Field centered on one cell. Bone marrow aspirate smear:
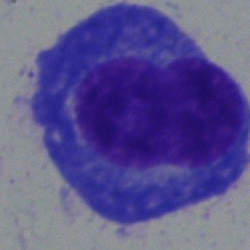

Morphology consistent with a plasmacyte.